Bone marrow smear · May-Grünwald-Giemsa/Pappenheim stain.
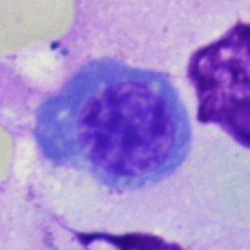Showing a nucleated red blood cell.